Pappenheim-stained · bone marrow aspirate smear:
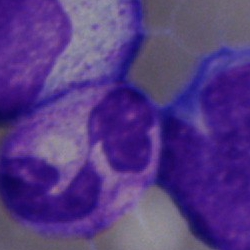

The cell shown is a segmented neutrophil.